Pappenheim-stained · bone marrow aspirate smear · brightfield, 40× oil-immersion objective — 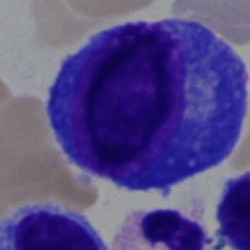The cell shown is a progranulocyte.